MGG-stained · cell of interest centered in the field · bone marrow smear
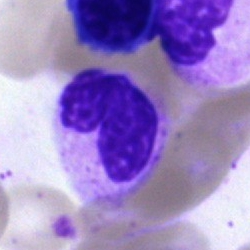
This is a stab cell.